Bone marrow aspirate smear
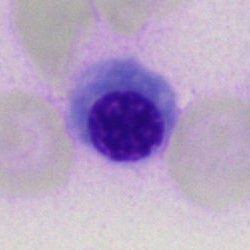Showing a nucleated red blood cell.